Field centered on one cell. Peripheral blood smear. 400×400:
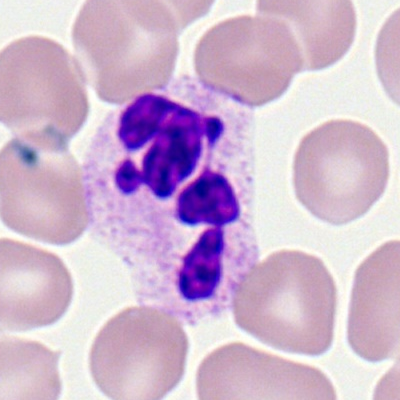

The cell type is neutrophil (segmented).